Bone marrow aspirate smear · May-Grünwald-Giemsa stain.
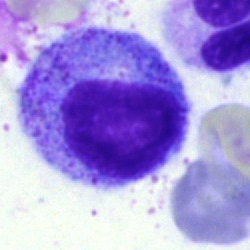 Morphology consistent with a myelocyte.